250×250 · cell of interest centered in the field · bone marrow aspirate smear
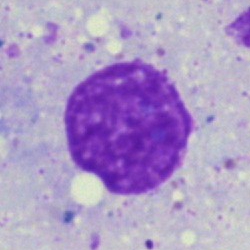

This is an artefact.